Bone marrow aspirate smear — 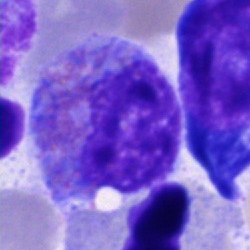

Morphological class: eosinophil.